Bone marrow smear · field centered on one cell
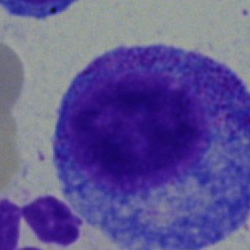 Specimen: bone marrow aspirate smear.
Cell type: progranulocyte.
Lineage: myeloid.